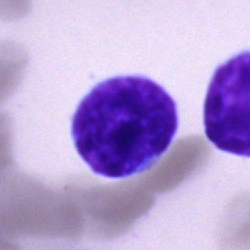 The cell shown is a lymphocyte.